Brightfield, 40× oil-immersion objective. Bone marrow smear. 250×250:
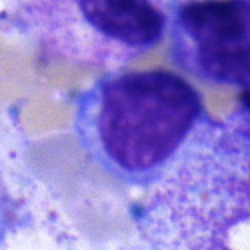

Q: Which cell type is shown here?
A: This is a lymphocyte.